Romanowsky-stained · peripheral blood smear — 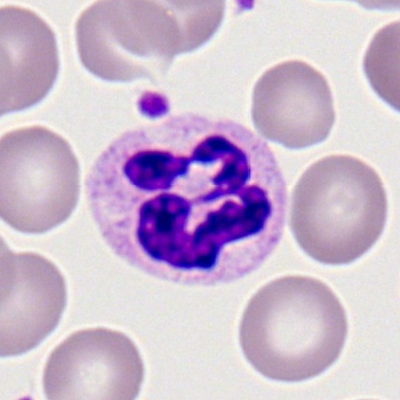
Impression → segmented neutrophil.